Bone marrow aspirate smear; single-cell crop; MGG-stained — 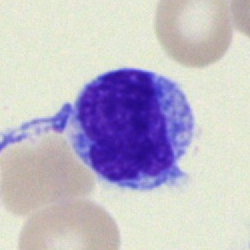
Showing a lymphocyte.